250×250 px. Bone marrow aspirate smear — 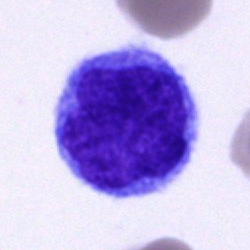 Impression — blast.